Brightfield, 40× oil-immersion objective · bone marrow aspirate smear: 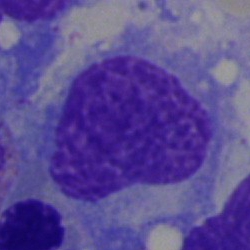
The classification is artifact.